Bone marrow aspirate smear — 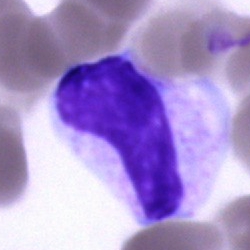

Q: What is the morphological classification of this cell?
A: A neutrophil (band).